Bone marrow aspirate smear.
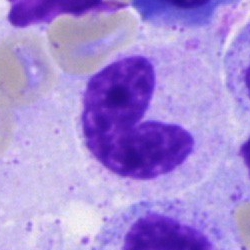

Specimen: bone marrow smear.
Cell type: stab cell.
Lineage: myeloid.